Field centered on one cell · bone marrow aspirate smear
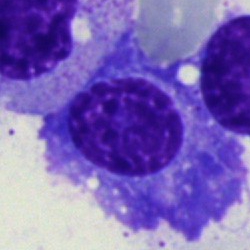

Q: Identify the cell.
A: This is a plasma cell.